Bone marrow smear — 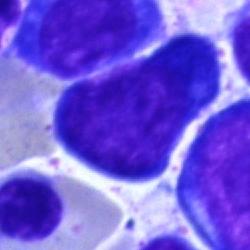

Cell — nucleated red cell.